Bone marrow smear
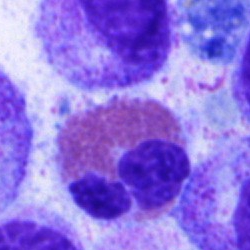 Q: What is shown here?
A: Eosinophil.